Peripheral blood smear; image size 400×400
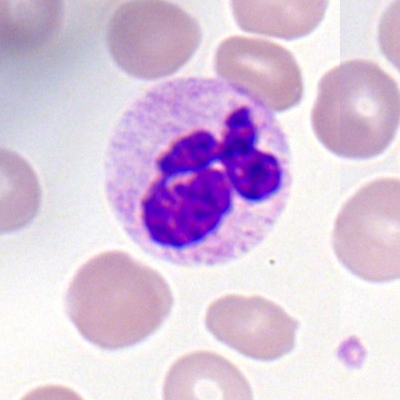 This is a neutrophil (segmented).